Bone marrow aspirate smear.
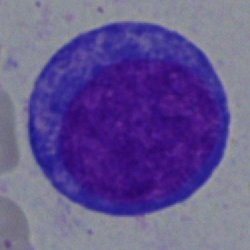Cell at the center identified as a proerythroblast.